Bone marrow aspirate smear
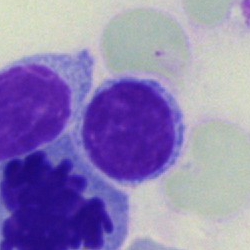Morphology → lymphocyte.